Bone marrow aspirate smear — 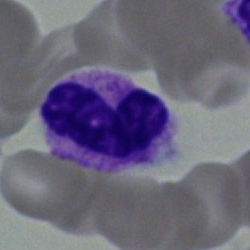

Q: What is shown here?
A: A band neutrophil.